MGG-stained · bone marrow aspirate smear — 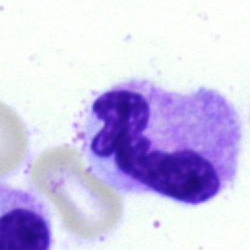Morphology consistent with a polymorphonuclear neutrophil.